40× objective, oil immersion · bone marrow smear · May-Grünwald-Giemsa stain.
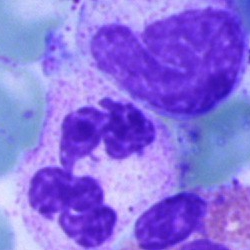 Cell — neutrophil (segmented).